Bone marrow smear: 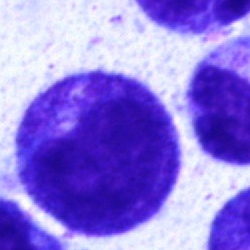 Q: What type of cell is this?
A: It is a promyelocyte.